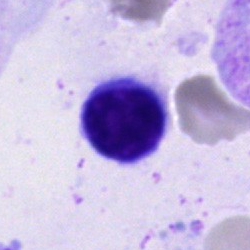

Q: Which cell type is shown here?
A: Plasmacyte.